Bone marrow smear
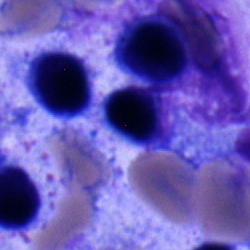Q: What is shown here?
A: This is a lymphocyte.